Peripheral blood film · 400 by 400 pixels · single-cell crop:
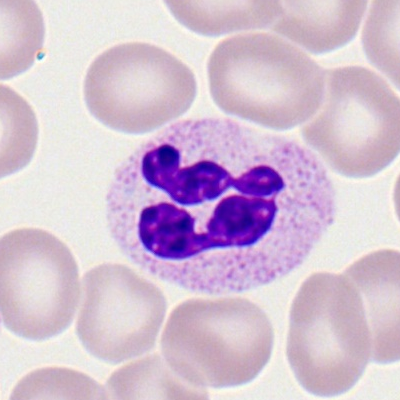Polymorphonuclear neutrophil.